Bone marrow aspirate smear. Single-cell crop: 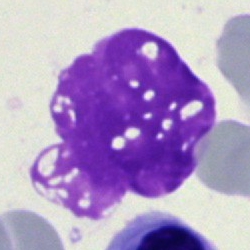 Cell: artifact.